Bone marrow aspirate smear:
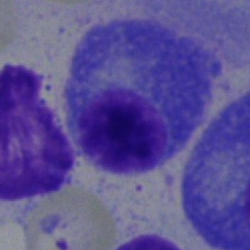Classification: plasmacyte.